Bone marrow aspirate smear: 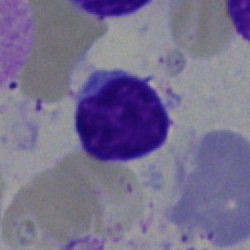Morphology consistent with a lymphocyte.